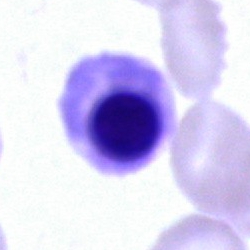

Q: Which cell type is shown here?
A: Nucleated red blood cell.